Bone marrow smear.
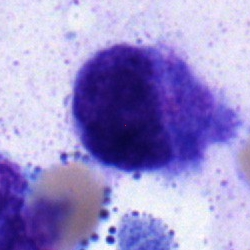Cell at the center identified as a monocyte.